Bone marrow aspirate smear — 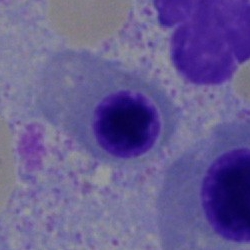 Q: Identify the cell.
A: It is an erythroblast.